Bone marrow smear:
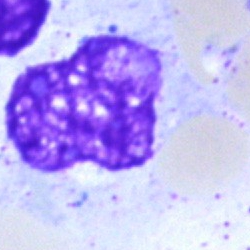Impression — artifact.